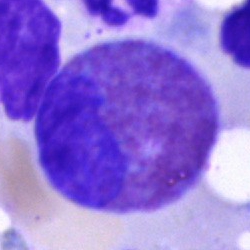Cell: eosinophilic granulocyte.